Bone marrow aspirate smear — 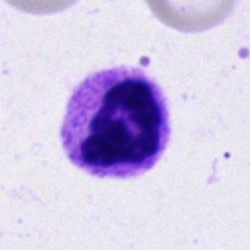
Q: What cell is this?
A: A segmented neutrophil.